MGG-stained; bone marrow aspirate smear: 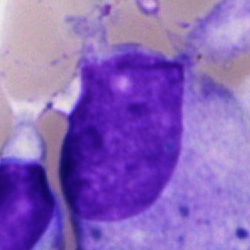 Q: What is shown here?
A: An artifact.